Bone marrow aspirate smear:
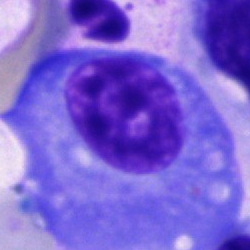Plasma cell.